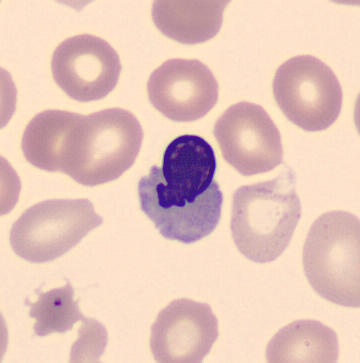

Single-cell crop from a peripheral blood smear: normoblast.